Peripheral blood film.
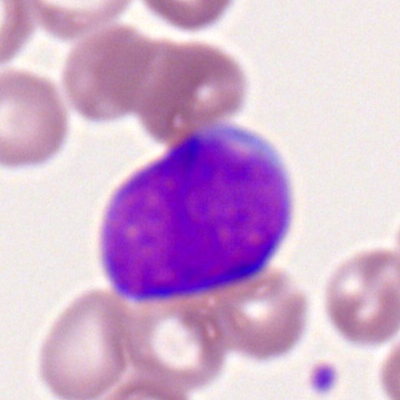
The cell shown is a myeloblast.